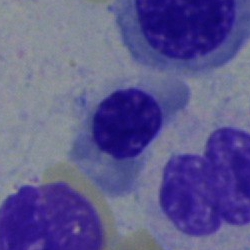Specimen: bone marrow smear.
Cell: nucleated red cell.
Lineage: erythroid.